Bone marrow aspirate smear: 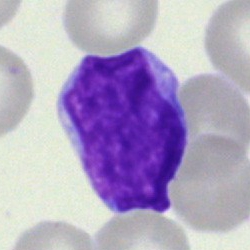Specimen: bone marrow aspirate smear.
Morphological class: blast cell.